Bone marrow aspirate smear; MGG-stained — 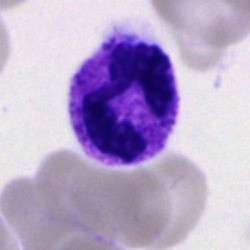
Q: What cell is this?
A: This is a polymorphonuclear neutrophil.